Bone marrow aspirate smear.
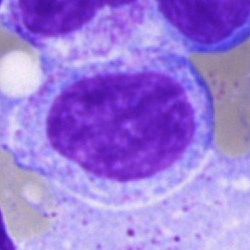
Morphology — promyelocyte.